Peripheral blood film — 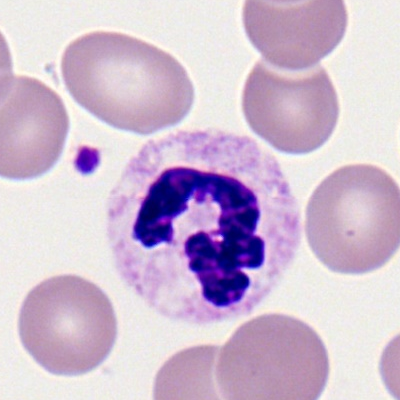

Morphological class — segmented neutrophil.